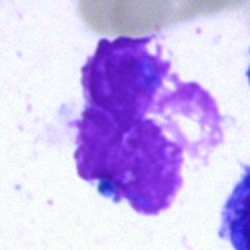

Cell type: artefact.